40× objective, oil immersion · 250 by 250 pixels · bone marrow smear:
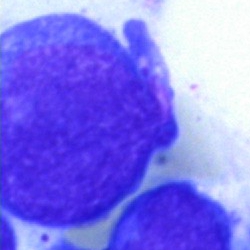Specimen: bone marrow aspirate smear.
Cell type: blast.